Bone marrow aspirate smear: 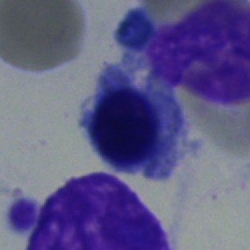
Morphological class: nucleated red blood cell.